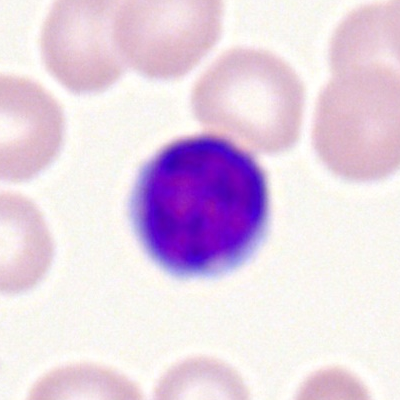Q: What type of cell is this?
A: A typical lymphocyte.